250×250. Bone marrow aspirate smear. May-Grünwald-Giemsa stain:
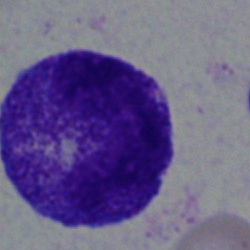
Classification = promyelocyte.